Bone marrow aspirate smear; Pappenheim-stained; 250×250.
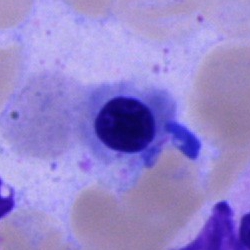

Q: What cell is this?
A: A nucleated red cell.